Bone marrow smear:
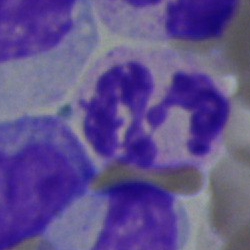

Showing a neutrophil (segmented).